Bone marrow aspirate smear — 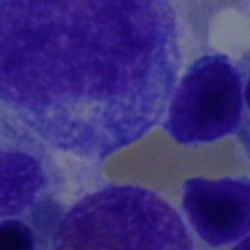 Q: What type of cell is this?
A: A promyelocyte.